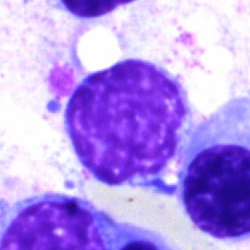Q: What is shown here?
A: It is a lymphocyte.